Bone marrow aspirate smear · cropped around one cell: 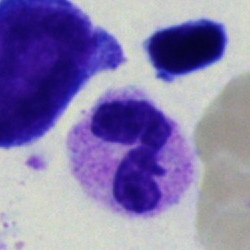Q: What type of cell is this?
A: It is a segmented neutrophil.